Bone marrow aspirate smear · cell of interest centered in the field · 40× objective, oil immersion:
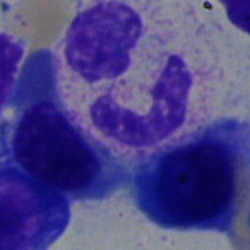 Cell type: segmented neutrophil.